Cell of interest centered in the field · bone marrow aspirate smear · MGG-stained:
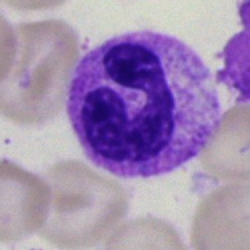 {"cell_type": "neutrophil (segmented)", "lineage": "myeloid"}